Bone marrow aspirate smear
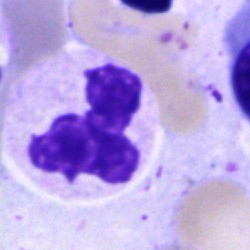{"cell_type": "segmented neutrophil", "lineage": "myeloid"}